Bone marrow aspirate smear:
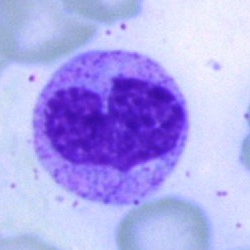

Stab cell.